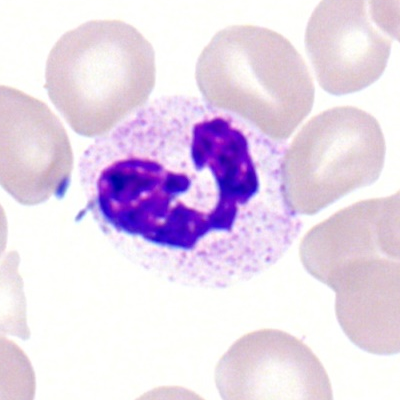

Q: Identify the cell.
A: Polymorphonuclear neutrophil.